Bone marrow smear — 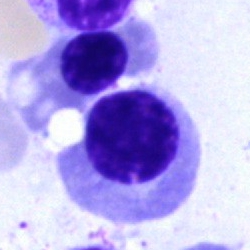Morphological class = nucleated red cell.